Bone marrow aspirate smear: 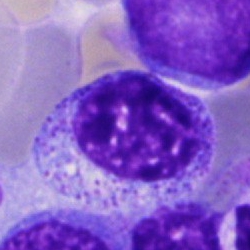Cell at the center identified as a myelocyte.